Bone marrow smear:
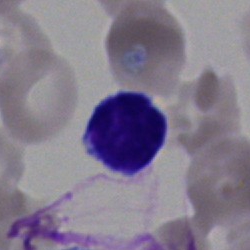 Morphology consistent with a lymphocyte.